Field centered on one cell · 40× objective, oil immersion · bone marrow aspirate smear — 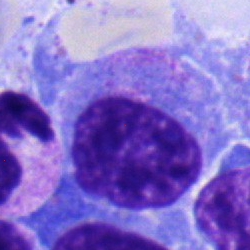 The cell shown is a promyelocyte.